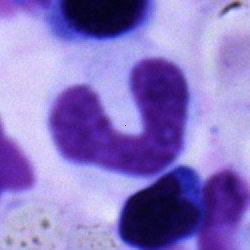
Q: What type of cell is this?
A: This is a stab cell.